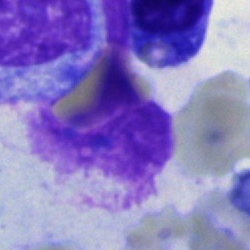

{"cell_type": "artefact"}